Bone marrow aspirate smear.
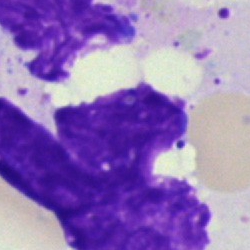 Morphological class: artefact.